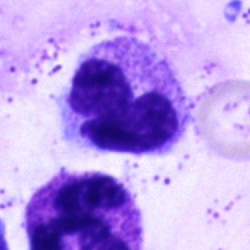

Cell at the center identified as a polymorphonuclear neutrophil.